Bone marrow aspirate smear.
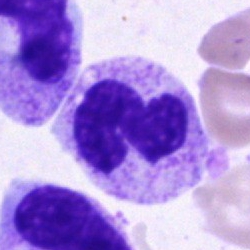
Q: What cell is this?
A: A polymorphonuclear neutrophil.